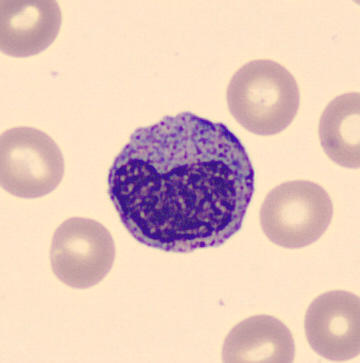Preparation: Peripheral blood film.

{"cell_type": "metamyelocyte", "lineage": "myeloid"}